Bone marrow smear. Pappenheim-stained:
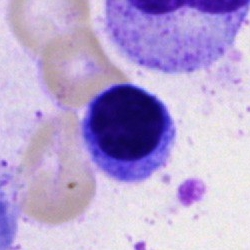
Q: What type of cell is this?
A: Nucleated red cell.